40× objective, oil immersion · bone marrow smear
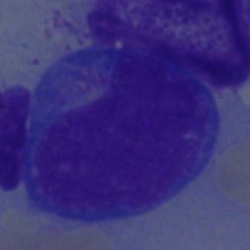Blast.